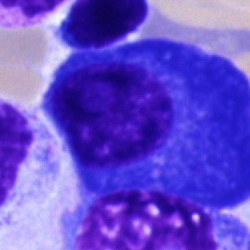Q: What cell is this?
A: It is a plasmacyte.